Bone marrow aspirate smear · cell of interest centered in the field · May-Grünwald-Giemsa stain — 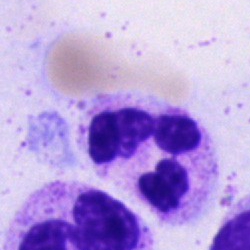
Cell type = segmented neutrophil.